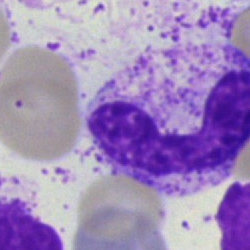 Morphological class: stab cell.